Peripheral blood film. CellaVision DM96 digital cell image — 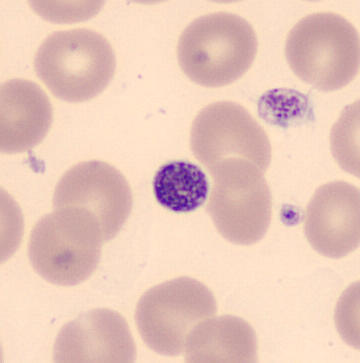
Morphology — platelet.